MGG-stained. Bone marrow aspirate smear — 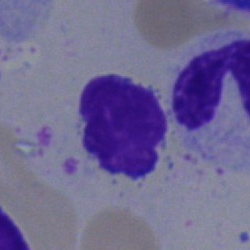 {"cell_type": "artefact"}